Bone marrow smear · brightfield, 40× oil-immersion objective · May-Grünwald-Giemsa/Pappenheim stain.
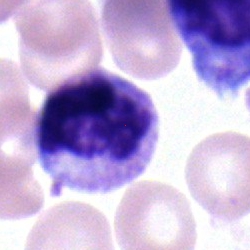
Q: Identify the cell.
A: It is a segmented neutrophil.